Peripheral blood film. Romanowsky-type stain. 100× objective, oil immersion: 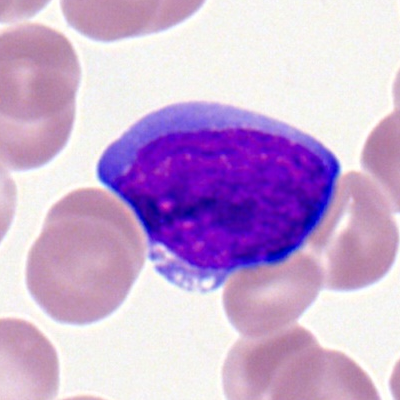 Morphology consistent with a myeloblast.